Bone marrow smear.
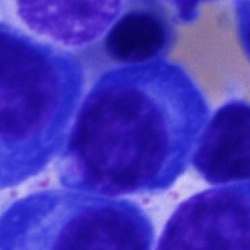Q: What type of cell is this?
A: A plasmacyte.